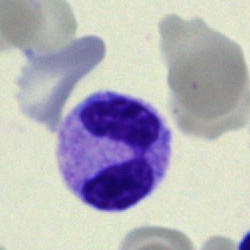

Classification: polymorphonuclear neutrophil.